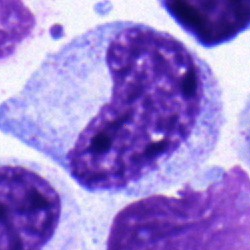
The cell shown is a metamyelocyte.